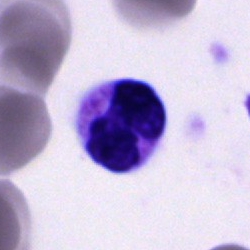

Specimen: bone marrow aspirate smear.
Cell: polymorphonuclear neutrophil.